Bone marrow smear: 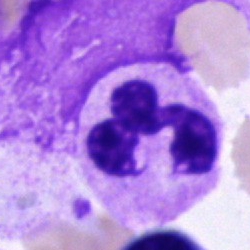

Impression — segmented neutrophil.